Bone marrow aspirate smear. 250×250 px. Cropped around one cell
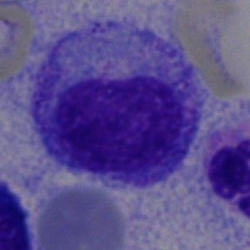
Q: Which cell type is shown here?
A: This is a promyelocyte.